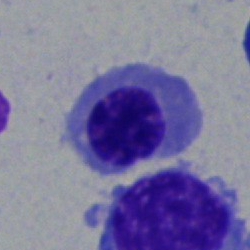

The cell is nucleated red blood cell.